Peripheral blood smear: 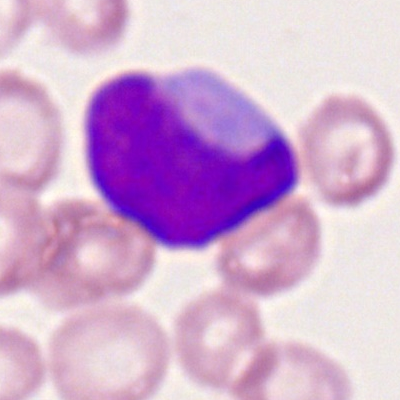 The cell shown is a myeloid blast.